Bone marrow aspirate smear
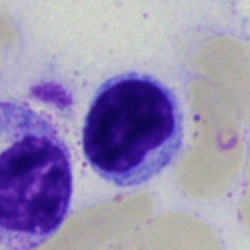
Showing a lymphocyte.